Bone marrow aspirate smear — 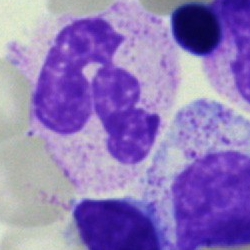
Specimen: bone marrow smear.
Cell type: neutrophil (segmented).